Bone marrow smear:
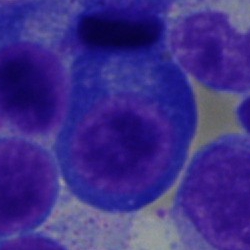
Impression — plasmacyte.